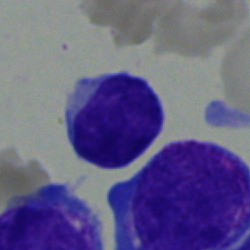Single-cell crop from a bone marrow smear: lymphocyte.